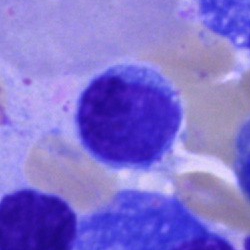Cell type = lymphocyte.